Bone marrow aspirate smear
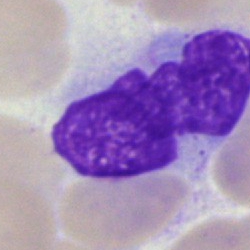{"cell_type": "monocyte"}